Bone marrow aspirate smear. 40× oil immersion.
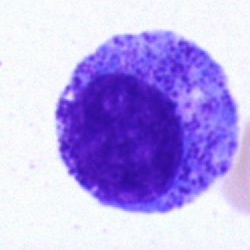Classification — promyelocyte.